Bone marrow aspirate smear; cell of interest centered in the field.
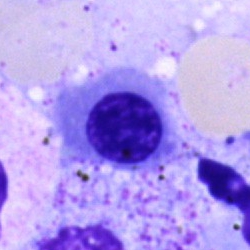
Specimen: bone marrow aspirate smear.
Classification: normoblast.